Image size 250×250 · bone marrow aspirate smear — 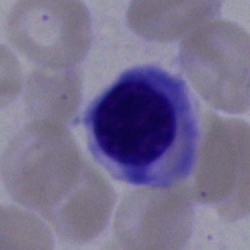
An erythroblast.